Bone marrow aspirate smear — 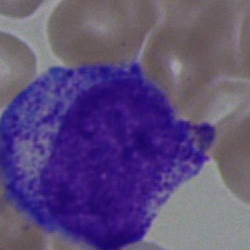 Cell at the center identified as a promyelocyte.